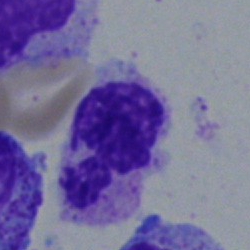

Morphological class: polymorphonuclear neutrophil.